Image size 250×250 · bone marrow aspirate smear: 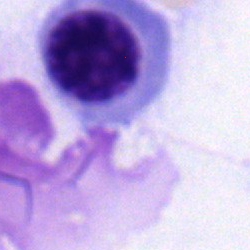Classification = erythroblast.